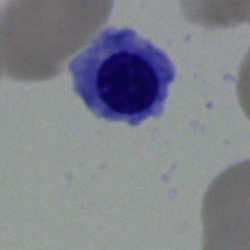
An erythroblast on a bone marrow smear.